Bone marrow aspirate smear.
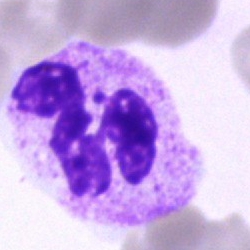

Morphology consistent with a neutrophil (segmented).